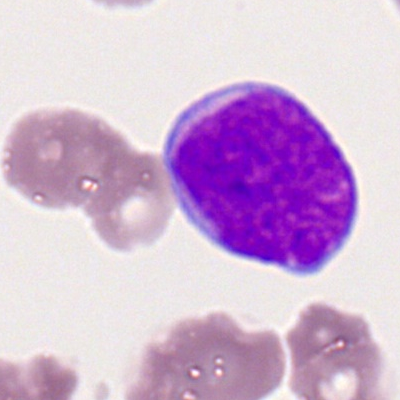Morphological class: myeloid blast.